Peripheral blood film — 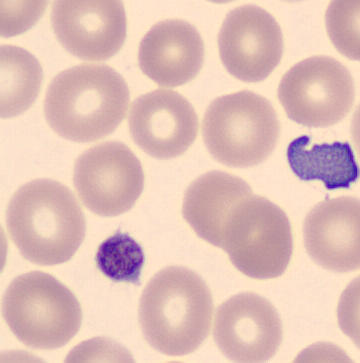Impression → thrombocyte.